Peripheral blood smear — 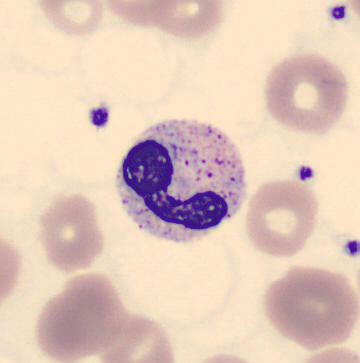

{"cell_type": "neutrophil (band)", "lineage": "myeloid"}